250×250 px; bone marrow smear: 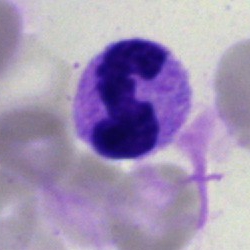

Classification — segmented neutrophil.